Cropped around one cell · bone marrow smear · 250×250 px: 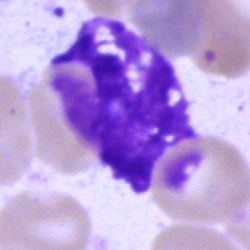 Q: What is shown here?
A: This is an artefact.